Cropped around one cell. MGG-stained. Bone marrow aspirate smear.
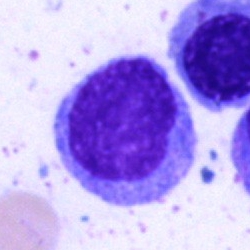 The cell shown is a lymphocyte.